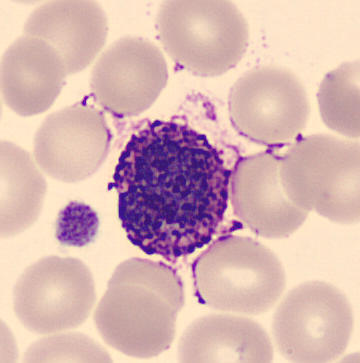
Q: Identify the cell.
A: Basophilic granulocyte. Peripheral blood film.